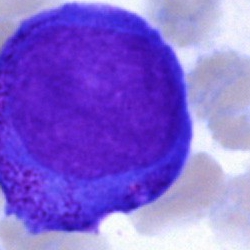A blast.